Bone marrow aspirate smear: 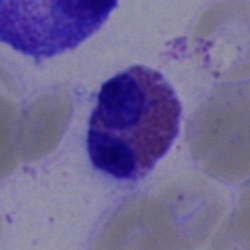

Specimen: bone marrow smear.
Morphological class: eosinophil.
Lineage: myeloid.